Bone marrow aspirate smear. MGG-stained. Brightfield, 40× oil-immersion objective.
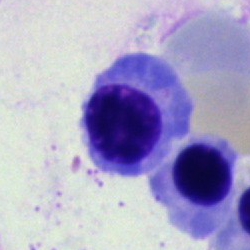

The cell shown is a normoblast.